Bone marrow smear:
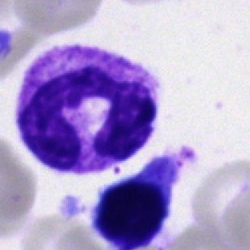
Specimen: bone marrow smear.
Morphological class: polymorphonuclear neutrophil.
Lineage: myeloid.